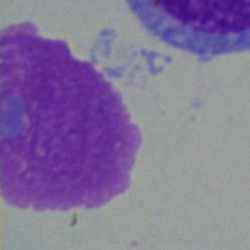
{"cell_type": "artefact"}